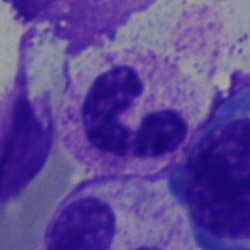 Cell at the center identified as a neutrophil (segmented).